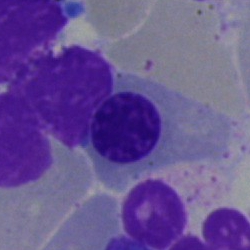{"cell_type": "nucleated red cell", "lineage": "erythroid"}